Bone marrow aspirate smear · cropped around one cell · brightfield microscopy, 40× oil immersion:
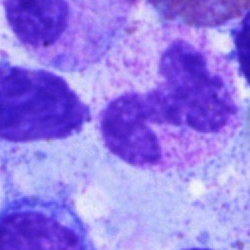
Morphological class = neutrophil (segmented).